Bone marrow aspirate smear — 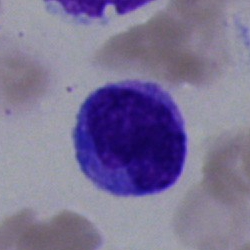Morphological class: lymphocyte.